Bone marrow aspirate smear.
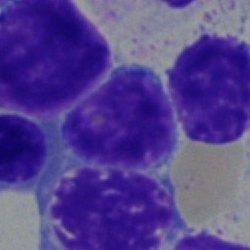Morphological class — lymphocyte.